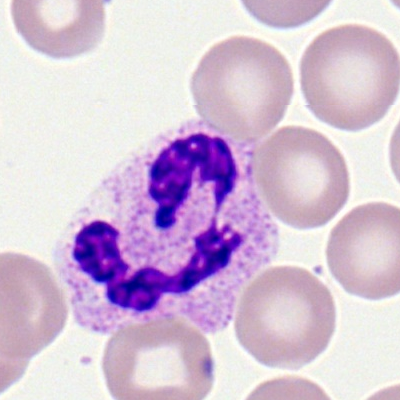Cell — segmented neutrophil.